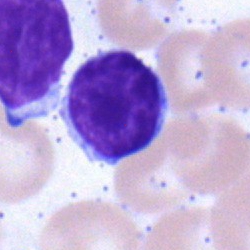 The cell is lymphocyte.